Single-cell crop · bone marrow aspirate smear · Pappenheim-stained
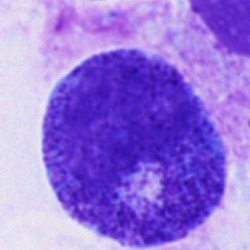{"cell_type": "promyelocyte"}